Bone marrow aspirate smear — 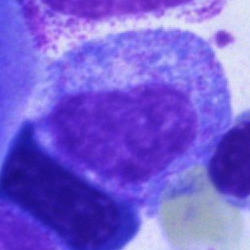

Morphological class = progranulocyte.